Peripheral blood film. Romanowsky-stained. 100× oil immersion, 14.14 px/µm — 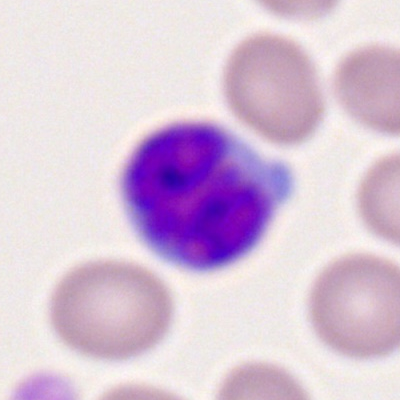
Cell type = typical lymphocyte.